Bone marrow smear · brightfield microscopy, 40× oil immersion · image size 250×250.
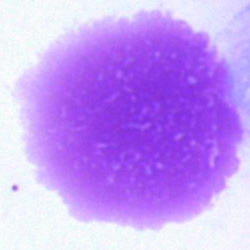Cell at the center identified as an artifact.